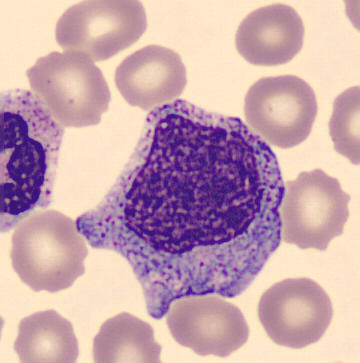 Specimen: peripheral blood film.
Morphological class: promyelocyte.